Peripheral blood smear — 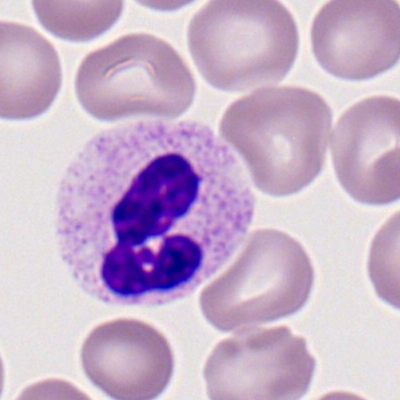 {"cell_type": "neutrophil (segmented)"}